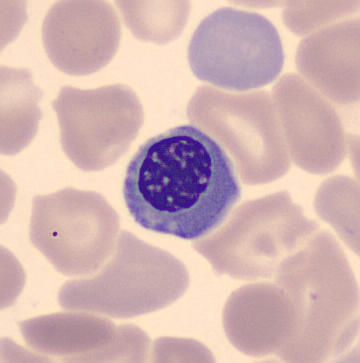Q: What type of cell is this?
A: It is a nucleated red cell.
Peripheral blood film.